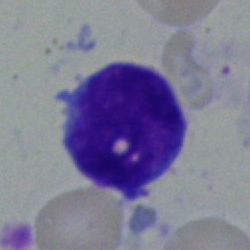 Classification — blast.